Bone marrow smear; 250×250 px: 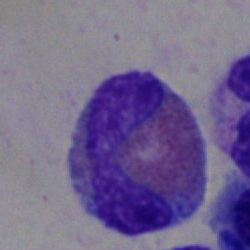 Q: What cell is this?
A: Eosinophil.